Bone marrow aspirate smear:
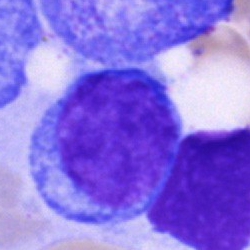
Morphological class = blast.